Bone marrow smear; 40× objective, oil immersion — 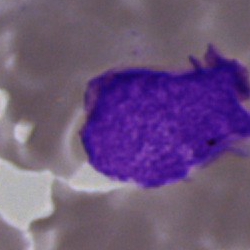
Impression → artefact.